Pappenheim-stained · bone marrow aspirate smear.
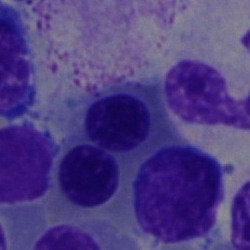

The classification is erythroblast.